Single-cell crop. MGG-stained. Bone marrow smear — 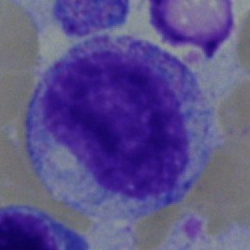 Morphological class: myelocyte.